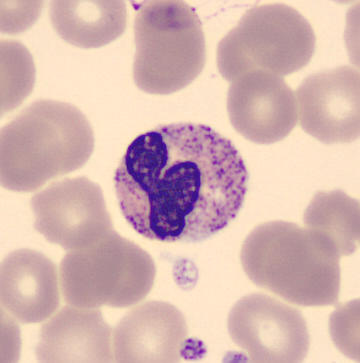

Q: What is the morphological classification of this cell?
A: It is a neutrophil (band).

MGG stain. Peripheral blood film. Imaged on a CellaVision DM96 analyser.